May-Grünwald-Giemsa/Pappenheim stain; bone marrow smear; 250 by 250 pixels
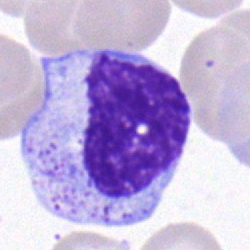

The cell shown is a myelocyte.